Bone marrow smear; MGG-stained — 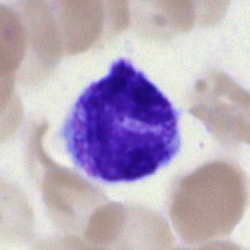Cell — monocyte.